Peripheral blood film: 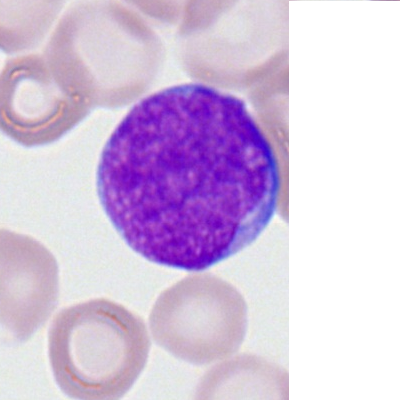

Myeloid blast.